Bone marrow smear — 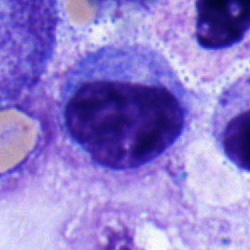
Morphology consistent with a monocyte.